Peripheral blood film.
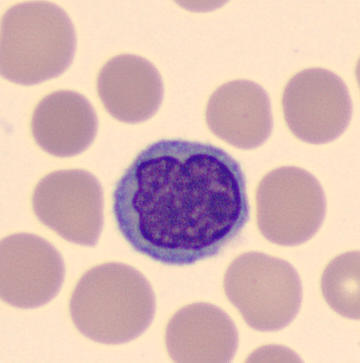Morphology — lymphocyte.